Pappenheim-stained · bone marrow aspirate smear: 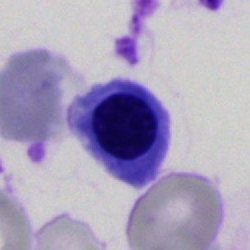Specimen: bone marrow aspirate smear.
Cell: erythroblast.